Peripheral blood smear: 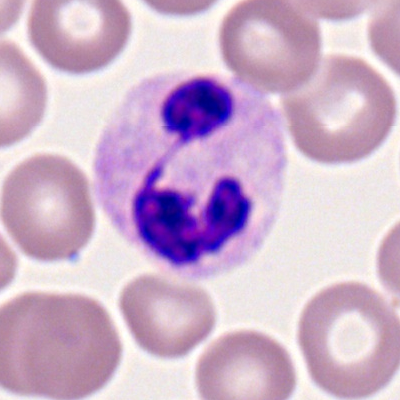Neutrophil (segmented).